Peripheral blood film:
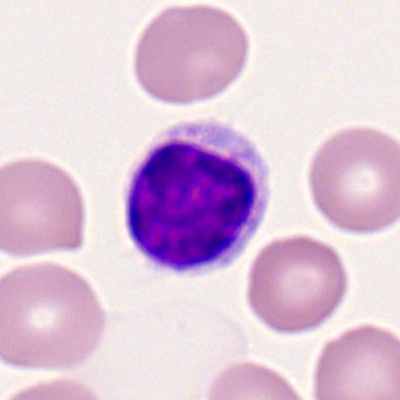

Morphology consistent with a lymphocyte.